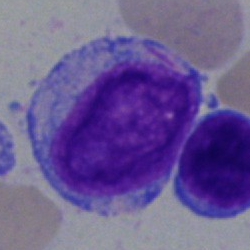Morphology consistent with a blast.